Bone marrow aspirate smear · brightfield microscopy, 40× oil immersion:
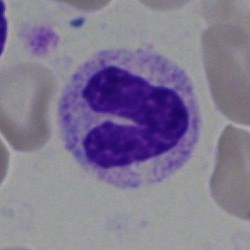Q: What is shown here?
A: A stab cell.